Bone marrow aspirate smear. May-Grünwald-Giemsa/Pappenheim stain — 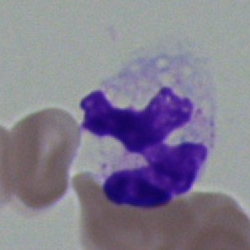
Showing a segmented neutrophil.